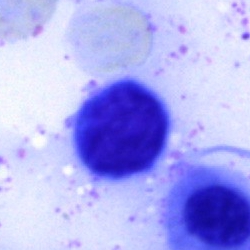 Morphology consistent with a lymphocyte.